Bone marrow smear:
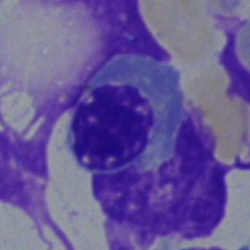 Q: Identify the cell.
A: Erythroblast.